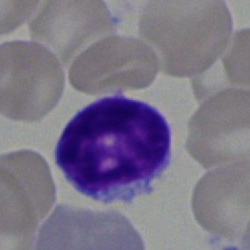Q: What type of cell is this?
A: A lymphocyte.